Brightfield microscopy, 40× oil immersion · 250×250 px · bone marrow aspirate smear.
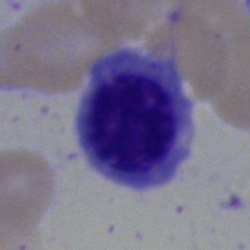
Morphology consistent with a normoblast.